Image size 400×400 · peripheral blood smear: 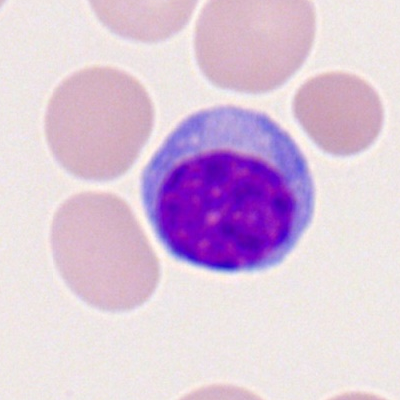Cell — typical lymphocyte.